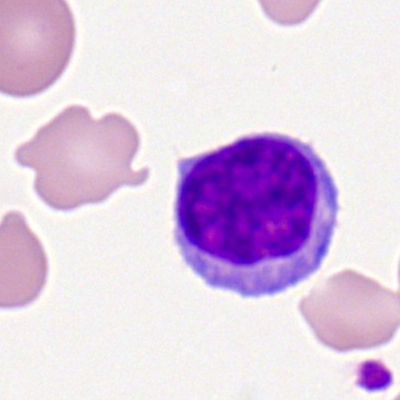
Specimen: peripheral blood smear.
Morphological class: lymphocyte.
Lineage: lymphoid.